Bone marrow smear:
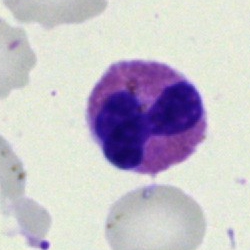
This is an eosinophil.